Bone marrow smear
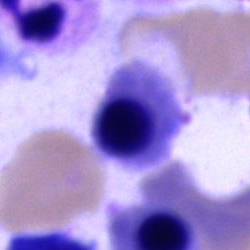
Q: What is shown here?
A: Erythroblast.